Bone marrow aspirate smear
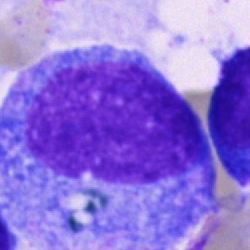
Morphological class — progranulocyte.